Bone marrow aspirate smear; brightfield, 40× oil-immersion objective:
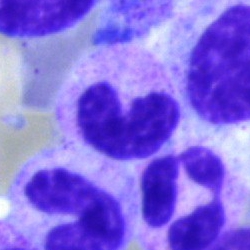
Q: Which cell type is shown here?
A: A stab cell.